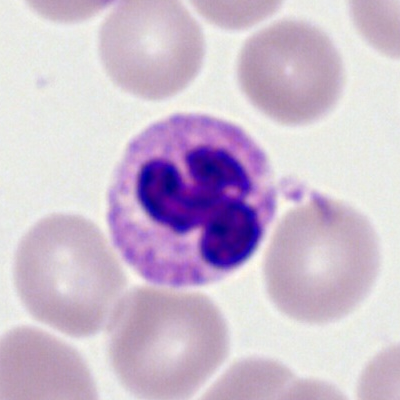Q: What is the morphological classification of this cell?
A: It is a neutrophil (segmented).